Bone marrow aspirate smear
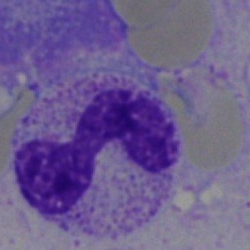Cell at the center identified as a segmented neutrophil.